Single-cell crop. Bone marrow smear. May-Grünwald-Giemsa/Pappenheim stain
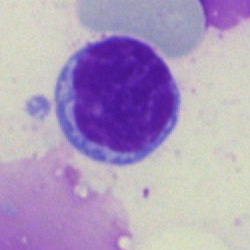{"cell_type": "lymphocyte", "lineage": "lymphoid"}